Bone marrow aspirate smear — 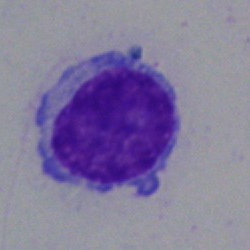

Morphology → lymphocyte.